Bone marrow aspirate smear
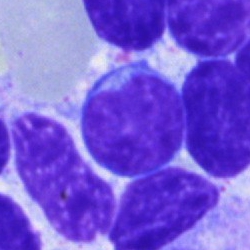Q: What cell is this?
A: It is a lymphocyte.